Bone marrow smear: 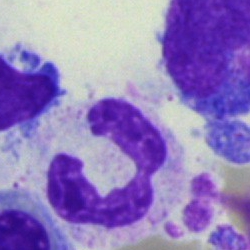

Showing a segmented neutrophil.